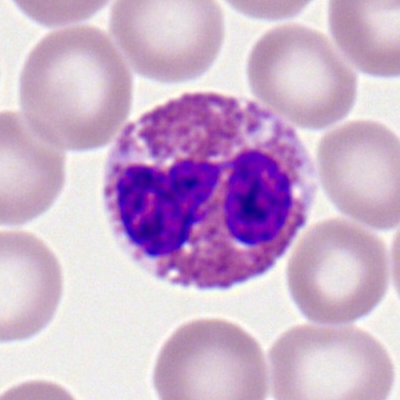 Q: What is shown here?
A: This is an eosinophilic granulocyte.